40× oil immersion · bone marrow smear · May-Grünwald-Giemsa stain: 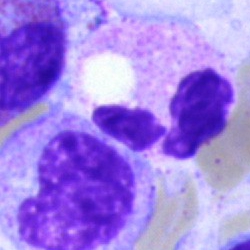Cell at the center identified as a polymorphonuclear neutrophil.